250×250 · bone marrow smear:
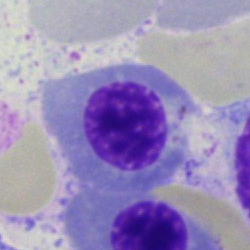 Showing an erythroblast.